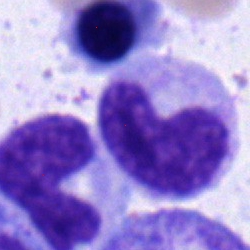Q: What is the morphological classification of this cell?
A: This is a band neutrophil.